250×250; brightfield, 40× oil-immersion objective; bone marrow smear.
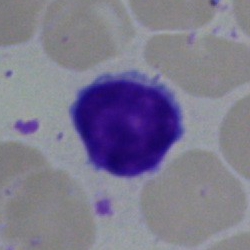
Specimen: bone marrow aspirate smear.
Classification: lymphocyte.
Lineage: lymphoid.